250 by 250 pixels; bone marrow smear
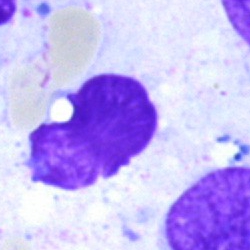

Morphology consistent with an artifact.